Bone marrow aspirate smear
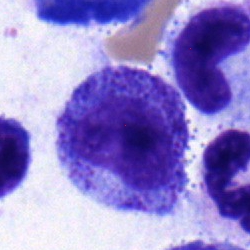 Classification = myelocyte.